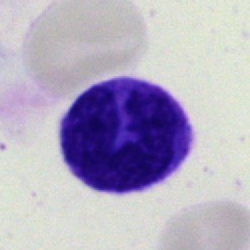The cell type is monocyte.